Cropped around one cell; bone marrow aspirate smear; brightfield, 40× oil-immersion objective: 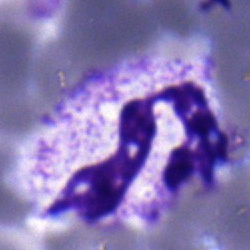

Showing a segmented neutrophil.